MGG-stained · bone marrow smear: 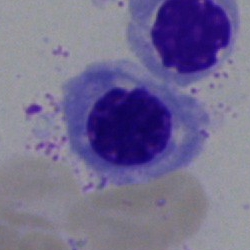Erythroblast.